Brightfield microscopy, 40× oil immersion. May-Grünwald-Giemsa stain. Bone marrow aspirate smear — 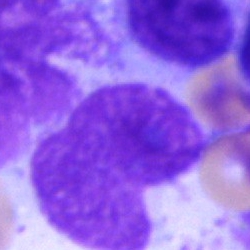

This is an artefact.